Bone marrow smear; 250 by 250 pixels — 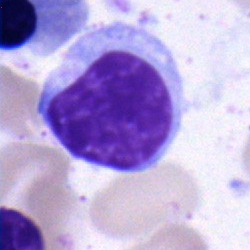
Cell at the center identified as a lymphocyte.